Bone marrow smear:
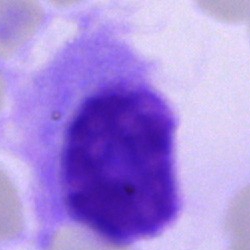
Morphology consistent with an artefact.